Bone marrow smear — 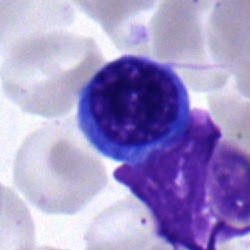
Nucleated red cell.